Bone marrow aspirate smear
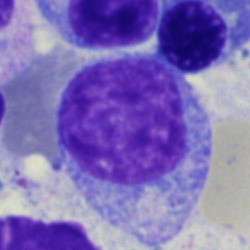
Specimen: bone marrow smear.
Classification: promyelocyte.
Lineage: myeloid.